Bone marrow aspirate smear — 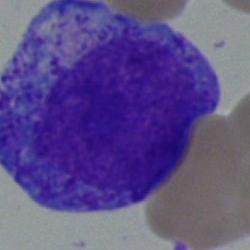Cell type — promyelocyte.